Bone marrow aspirate smear.
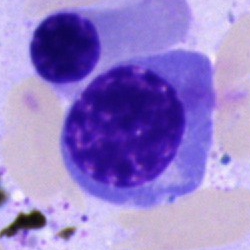

Nucleated red cell.